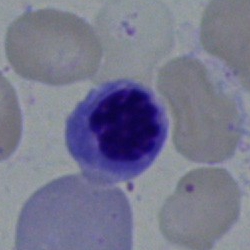
Cell type = erythroblast.